Bone marrow smear: 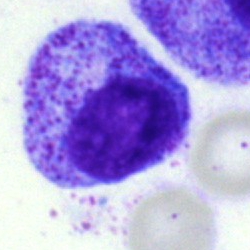Morphology → myelocyte.